Bone marrow aspirate smear
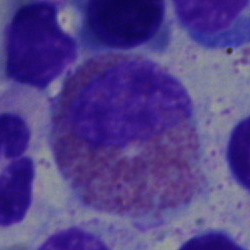

Specimen: bone marrow aspirate smear.
Classification: eosinophilic granulocyte.
Lineage: myeloid.